Bone marrow aspirate smear:
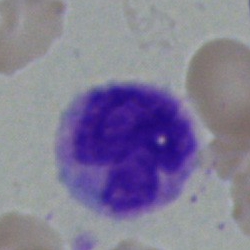

Morphology consistent with a monocyte.